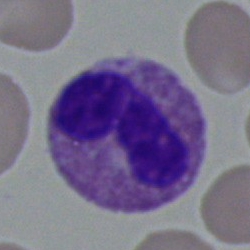
Q: What is shown here?
A: It is an eosinophilic granulocyte.